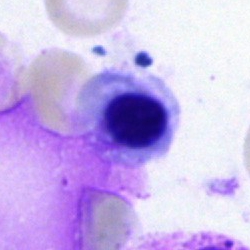 Q: What is shown here?
A: A nucleated red cell.